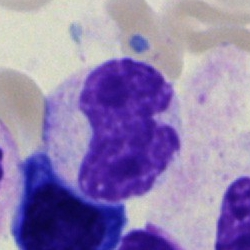
Cell = neutrophil (band).